Bone marrow aspirate smear; cell of interest centered in the field; brightfield microscopy, 40× oil immersion: 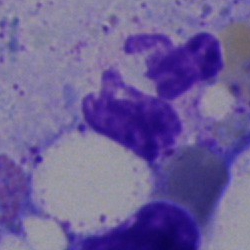

Specimen: bone marrow aspirate smear.
Cell: segmented neutrophil.
Lineage: myeloid.